MGG-stained. Cropped around one cell. Bone marrow smear:
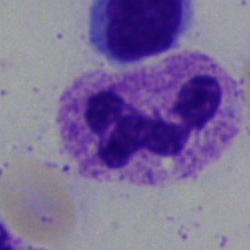 Morphology consistent with a segmented neutrophil.